Cropped around one cell; bone marrow smear; brightfield microscopy, 40× oil immersion
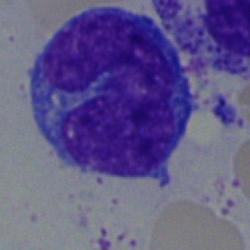 Specimen: bone marrow smear.
Cell type: monocyte.